May-Grünwald-Giemsa stain. Bone marrow aspirate smear — 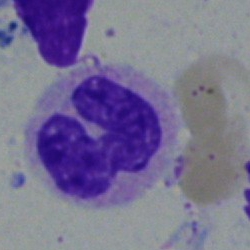Specimen: bone marrow smear.
Classification: band neutrophil.
Lineage: myeloid.